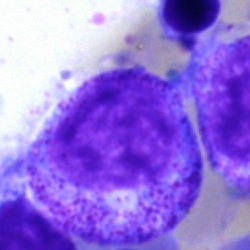

Morphological class — progranulocyte.